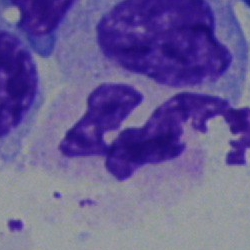 This is a polymorphonuclear neutrophil.